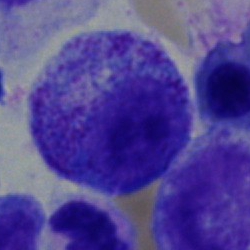 Cell at the center identified as a myelocyte.